May-Grünwald-Giemsa stain · 250×250 · bone marrow aspirate smear
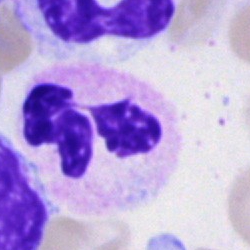A neutrophil (segmented).